Image size 250×250 · bone marrow aspirate smear:
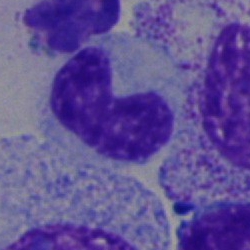Morphological class = stab cell.